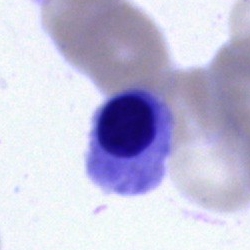
Bone marrow smear showing a normoblast.